Single-cell crop · bone marrow smear.
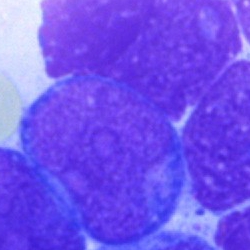
Specimen: bone marrow smear.
Classification: blast.